Image size 250×250 · bone marrow smear:
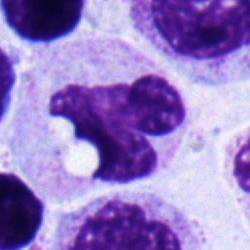The morphological class is stab cell.